Bone marrow smear · 40× oil immersion.
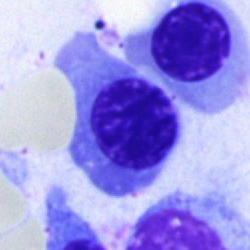 Morphological class = normoblast.